Bone marrow aspirate smear · single-cell crop — 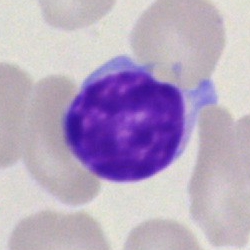
Q: What type of cell is this?
A: This is a lymphocyte.